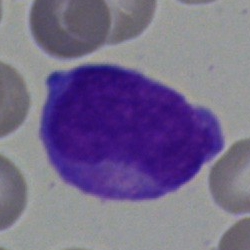
Blast.